Romanowsky-stained · peripheral blood film:
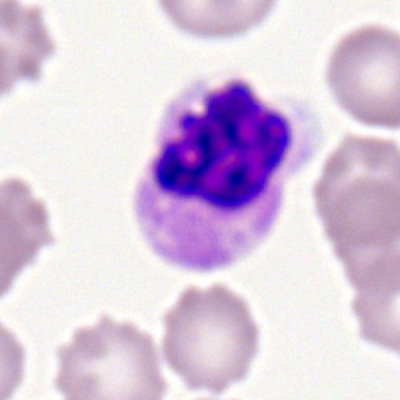 Polymorphonuclear neutrophil.